Bone marrow aspirate smear; 250 by 250 pixels; May-Grünwald-Giemsa/Pappenheim stain — 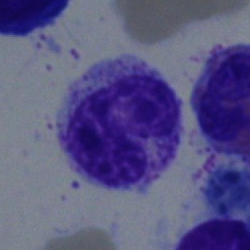 This is a band neutrophil.